Bone marrow smear; single-cell crop; 250×250 — 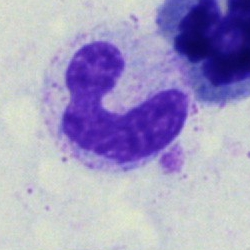
Cell at the center identified as a band neutrophil.